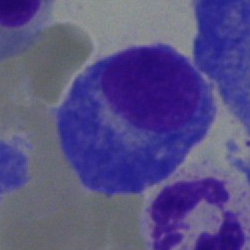

Bone marrow aspirate smear, cell at the center — plasma cell.